Bone marrow aspirate smear — 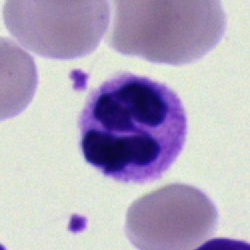

Morphological class = polymorphonuclear neutrophil.